Bone marrow aspirate smear
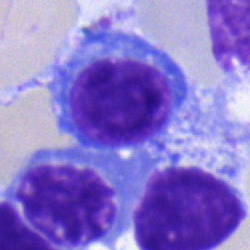
A plasma cell.